Bone marrow smear · 250×250
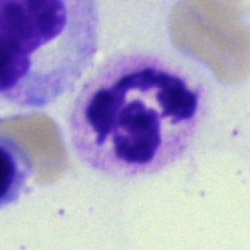Morphological class = neutrophil (segmented).